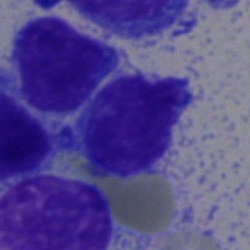The cell is lymphocyte.